Bone marrow aspirate smear. Single-cell crop
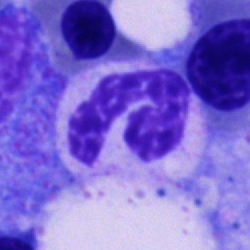
Morphology — segmented neutrophil.